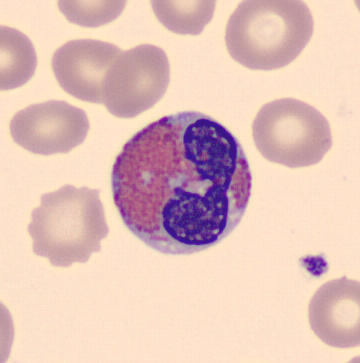 Cell at the center identified as an eosinophilic granulocyte.